Field centered on one cell; bone marrow smear; Pappenheim-stained:
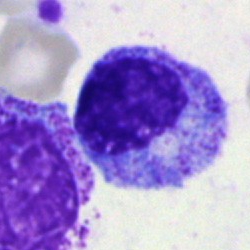Cell: myelocyte.